Bone marrow smear · Pappenheim-stained · image size 250×250 — 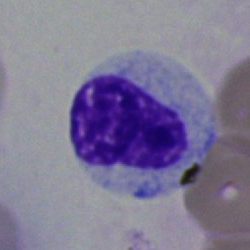

Cell type — myelocyte.